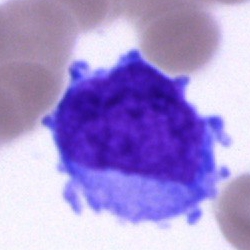 Cell type = blast.